Bone marrow smear.
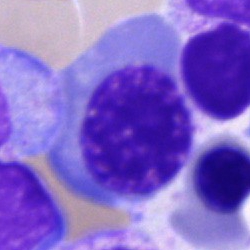

Morphology → nucleated red blood cell.